Bone marrow smear — 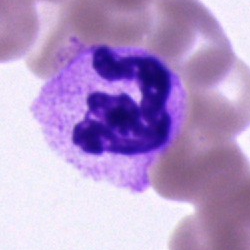 The cell type is segmented neutrophil.